Bone marrow smear. Brightfield, 40× oil-immersion objective — 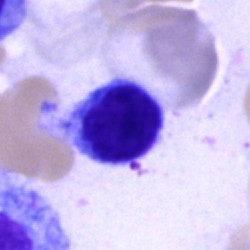

Morphology → lymphocyte.